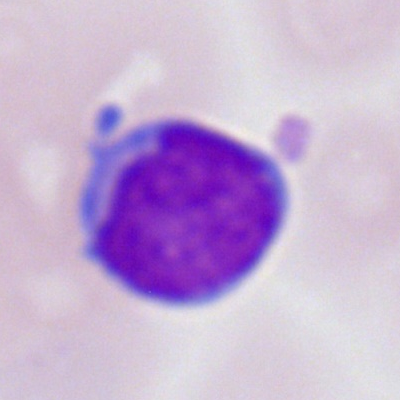
Classification = myeloid blast.